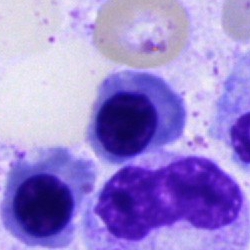Classification — normoblast.